Bone marrow smear:
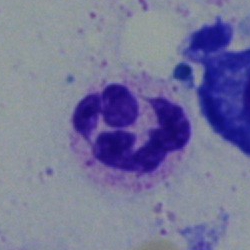Showing a neutrophil (segmented).